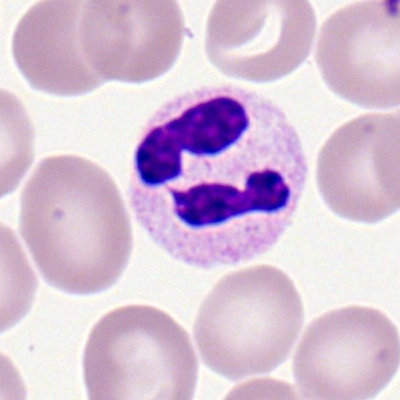
Cell: segmented neutrophil.